May-Grünwald-Giemsa/Pappenheim stain; bone marrow smear — 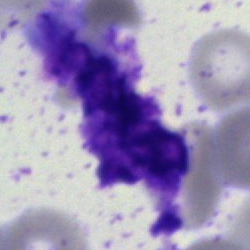Q: What is shown here?
A: This is an artifact.